Bone marrow smear.
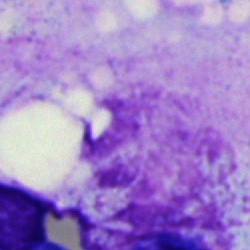
Cell = artefact.